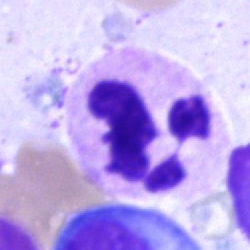 Cell = neutrophil (segmented).